Bone marrow aspirate smear — 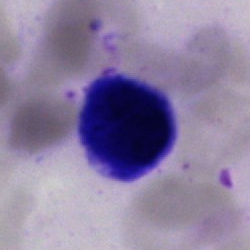

Morphology consistent with a lymphocyte.